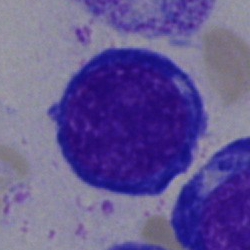

Impression — nucleated red cell.